May-Grünwald-Giemsa stain; 40× oil immersion; bone marrow aspirate smear: 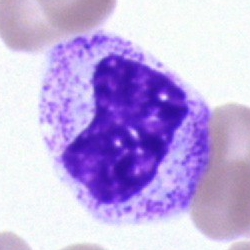
Cell — band-form neutrophil.